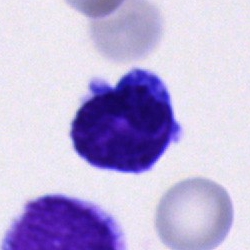Q: What type of cell is this?
A: An unidentifiable cell.